Bone marrow aspirate smear; May-Grünwald-Giemsa stain:
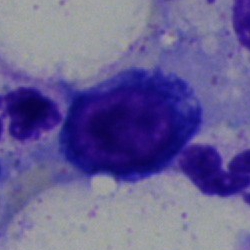 Cell = nucleated red blood cell.